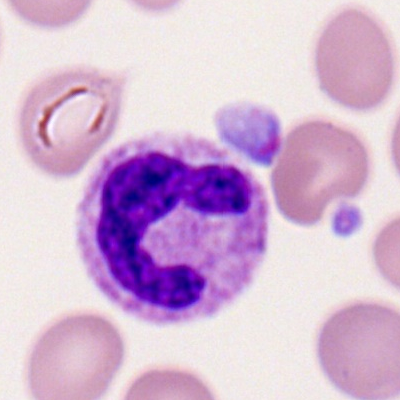
Cell type = polymorphonuclear neutrophil.